40× objective, oil immersion. Bone marrow aspirate smear. MGG-stained: 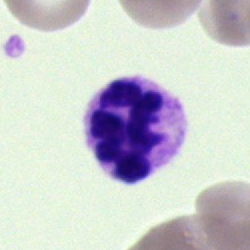
This is a neutrophil (segmented).